Peripheral blood film: 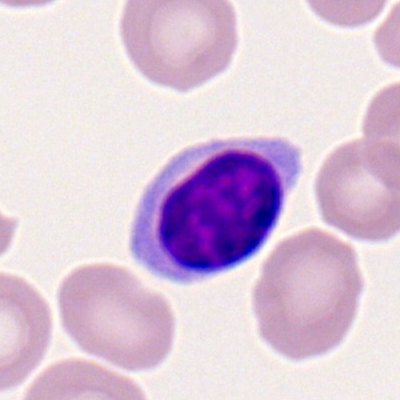

Cell type — lymphocyte.